Peripheral blood film.
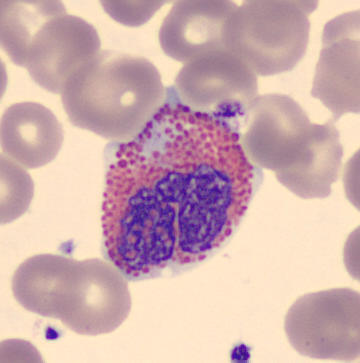

Morphological class: eosinophil.